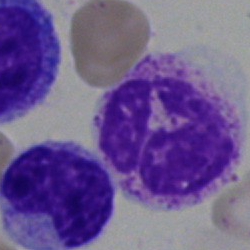
A neutrophil (segmented).